Bone marrow smear
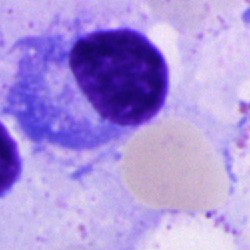
{"cell_type": "plasma cell", "lineage": "lymphoid"}